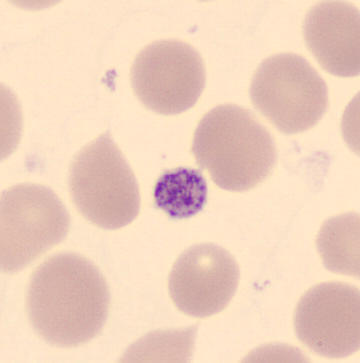

CellaVision DM96 · peripheral blood film. This is a platelet (thrombocyte).